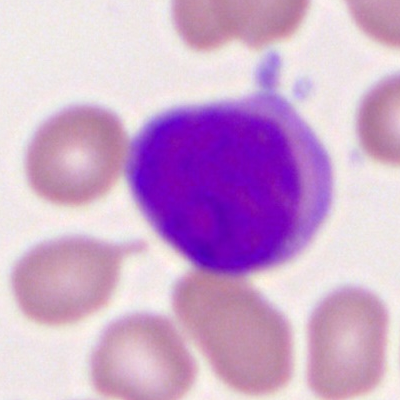 Morphological class = myeloid blast.